Bone marrow smear — 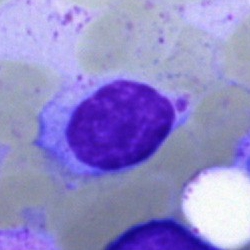Lymphocyte.